Bone marrow smear; May-Grünwald-Giemsa/Pappenheim stain — 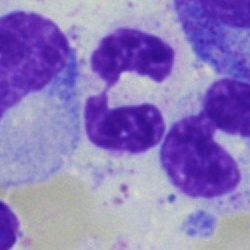Cell at the center identified as a polymorphonuclear neutrophil.